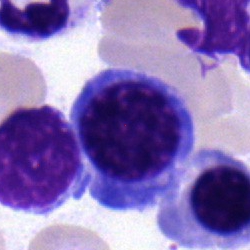

Specimen: bone marrow smear.
Classification: nucleated red cell.